Bone marrow smear. 40× objective, oil immersion — 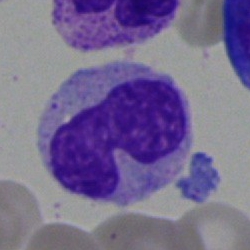This is a band-form neutrophil.